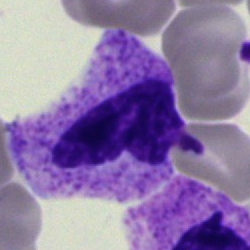Stab cell.